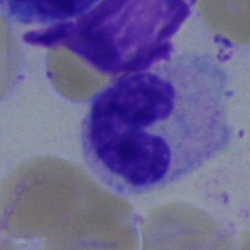A stab cell on a bone marrow smear.